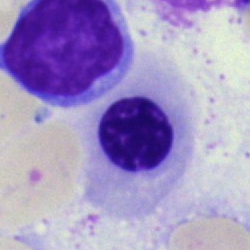

Specimen: bone marrow aspirate smear.
Morphological class: nucleated red cell.